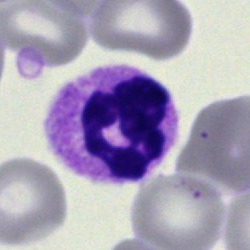
Morphology — neutrophil (segmented).